Bone marrow smear: 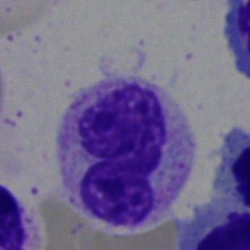 Band neutrophil.